Peripheral blood film; May-Grünwald-Giemsa-stained; automated cell imaging (CellaVision DM96)
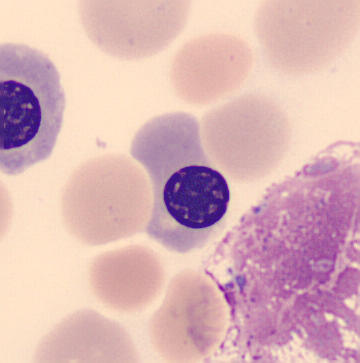
Specimen: peripheral blood film.
Classification: normoblast.
Lineage: erythroid.